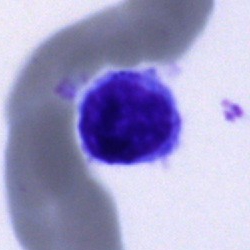 Classification — lymphocyte.